250×250; bone marrow aspirate smear:
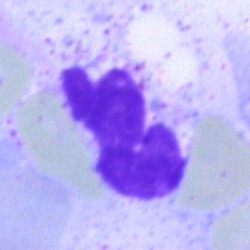 Cell — artifact.